Image size 250×250 · 40× oil immersion · bone marrow aspirate smear.
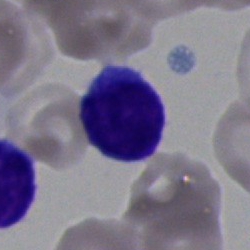Cell = lymphocyte.